Bone marrow aspirate smear. Single-cell crop. Image size 250×250.
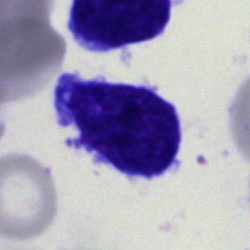
Specimen: bone marrow smear.
Classification: blast cell.